40× oil immersion. Single-cell crop. Bone marrow aspirate smear — 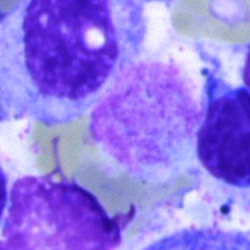 Cell at the center identified as an artefact.